Bone marrow aspirate smear — 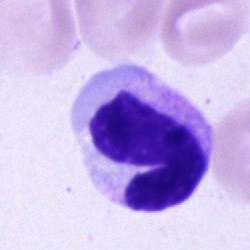 Band-form neutrophil.